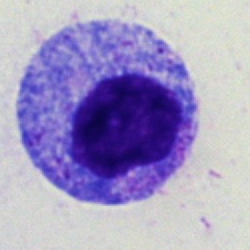Impression — promyelocyte.